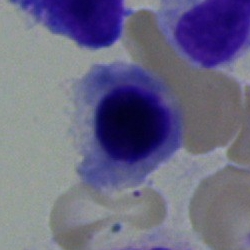Q: Which cell type is shown here?
A: A normoblast.